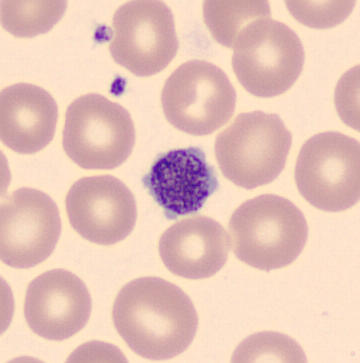This is a platelet. Acquisition: Peripheral blood smear · automated cell imaging (CellaVision DM96) · MGG stain.